Peripheral blood smear. Cell of interest centered in the field: 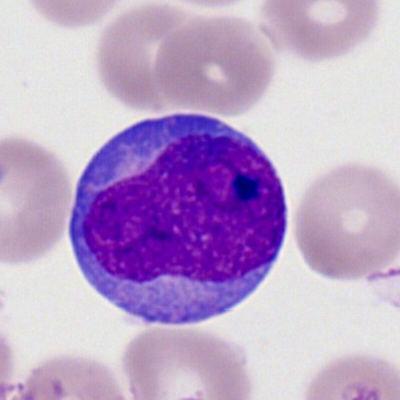 The classification is myeloblast.